Bone marrow aspirate smear — 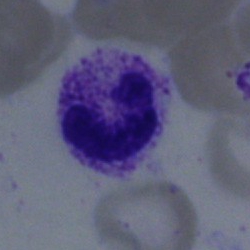Impression — segmented neutrophil.